May-Grünwald-Giemsa stain; bone marrow smear; 40× oil immersion:
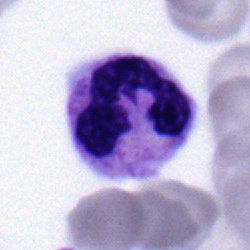
Morphology — segmented neutrophil.